Bone marrow aspirate smear
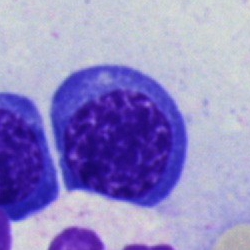
Nucleated red blood cell.